Cell of interest centered in the field. Peripheral blood film: 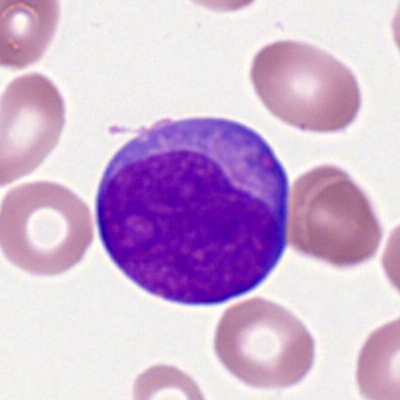

Specimen: peripheral blood smear.
Classification: myeloblast.